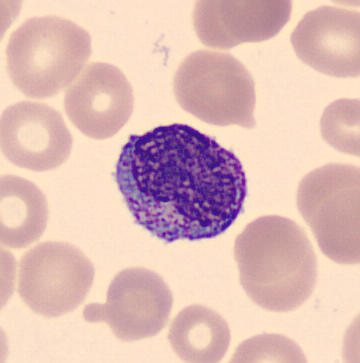Acquisition: Cell of interest centered in the field · MGG stain.
Specimen: peripheral blood film.
Morphological class: myelocyte.